Bone marrow smear — 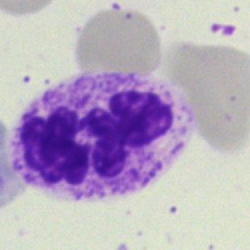

Q: What is shown here?
A: A segmented neutrophil.